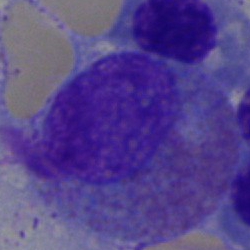{"cell_type": "eosinophilic granulocyte"}